Bone marrow smear. May-Grünwald-Giemsa stain. Brightfield microscopy, 40× oil immersion — 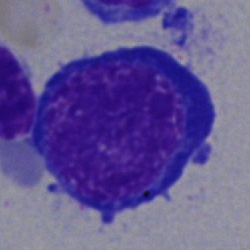
Q: What type of cell is this?
A: This is a normoblast.